Brightfield, 40× oil-immersion objective. Bone marrow aspirate smear
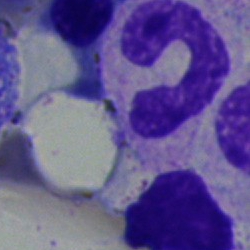 Classification: band neutrophil.